100× oil immersion; Romanowsky-type stain; peripheral blood film:
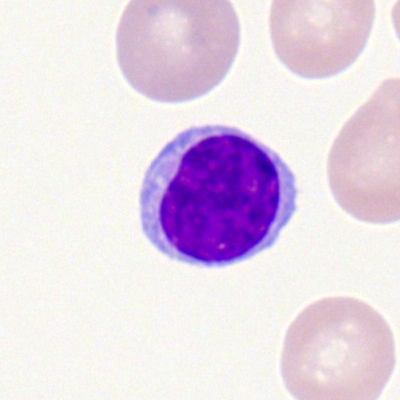

Morphology → lymphocyte.